Bone marrow smear.
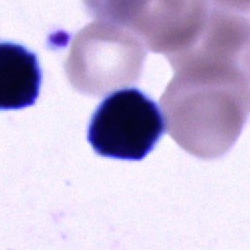 Specimen: bone marrow aspirate smear.
Cell: unidentifiable cell.